Brightfield, 40× oil-immersion objective · bone marrow smear: 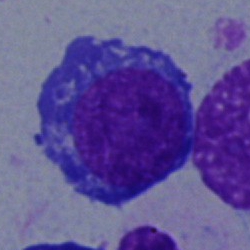Classification — proerythroblast.